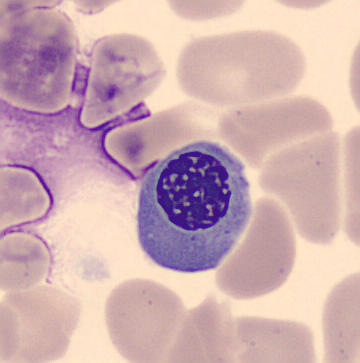
Preparation: MGG stain; peripheral blood smear.
The cell shown is an erythroblast.